Bone marrow smear · cropped around one cell: 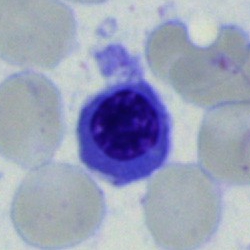 Morphology consistent with an erythroblast.